Bone marrow smear · cropped around one cell: 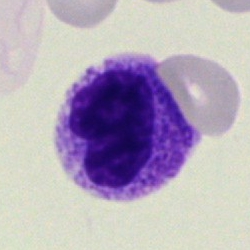

This is a band-form neutrophil.